Bone marrow aspirate smear; May-Grünwald-Giemsa stain; 250 by 250 pixels: 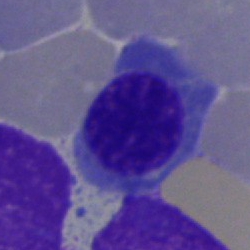

Cell at the center identified as a normoblast.